Bone marrow aspirate smear.
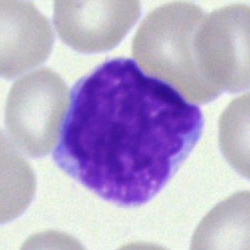Morphology → blast.